Bone marrow smear — 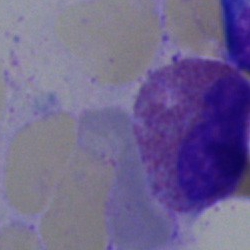 Showing an eosinophilic granulocyte.